Bone marrow smear — 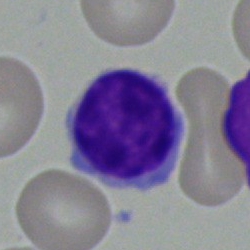

Q: Identify the cell.
A: A lymphocyte.